Bone marrow aspirate smear
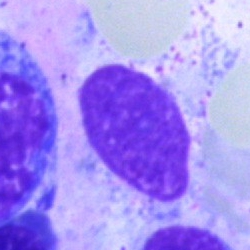
Q: What is shown here?
A: Artefact.